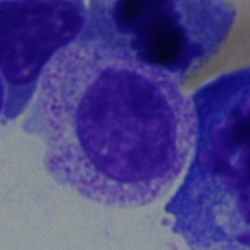
Classification = myelocyte.